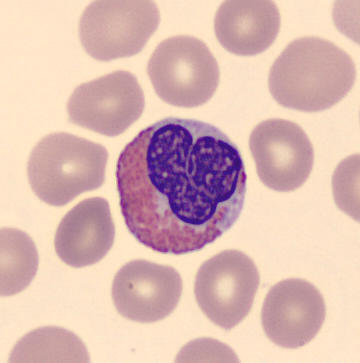 Specimen: peripheral blood film.
Classification: eosinophilic granulocyte.
Lineage: myeloid.